Bone marrow smear · Pappenheim-stained.
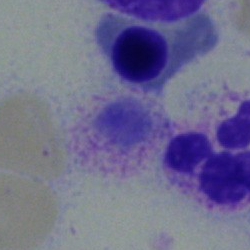The cell shown is a segmented neutrophil.